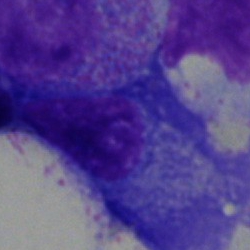

Cell type — plasmacyte.